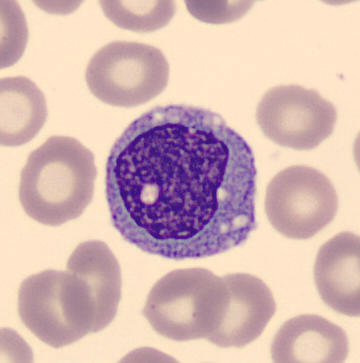

Q: What is the morphological classification of this cell?
A: A monocyte.